Bone marrow aspirate smear:
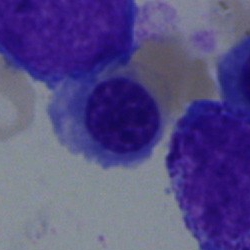Specimen: bone marrow aspirate smear.
Morphological class: erythroblast.
Lineage: erythroid.